Bone marrow aspirate smear.
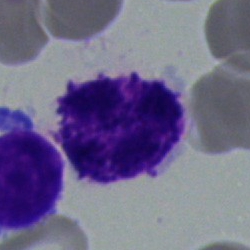The cell shown is a basophil.